Bone marrow aspirate smear.
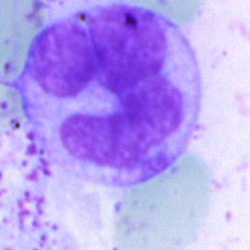
Morphological class — monocyte.